Bone marrow aspirate smear.
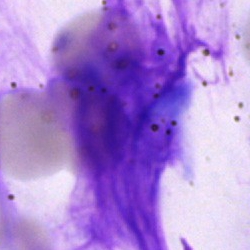
Specimen: bone marrow aspirate smear.
Cell: artifact.